Bone marrow smear — 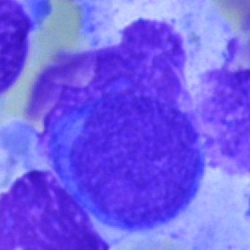
Specimen: bone marrow smear.
Cell type: blast cell.